Bone marrow aspirate smear.
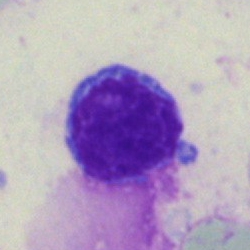

Specimen: bone marrow aspirate smear.
Cell type: lymphocyte.
Lineage: lymphoid.